Image size 250×250. Cropped around one cell. Bone marrow aspirate smear:
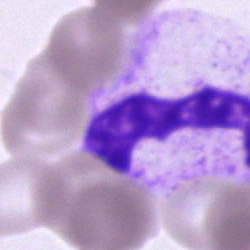
Morphology consistent with a neutrophil (segmented).